Bone marrow aspirate smear — 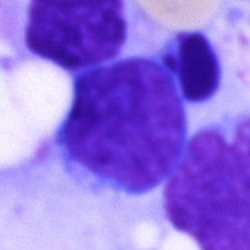 Q: Identify the cell.
A: Blast.